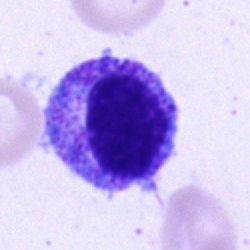

Q: What is shown here?
A: A myelocyte.